Bone marrow smear; field centered on one cell
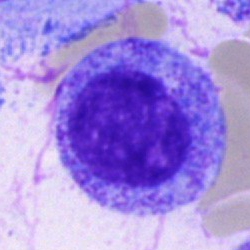Q: What type of cell is this?
A: Progranulocyte.